Peripheral blood smear
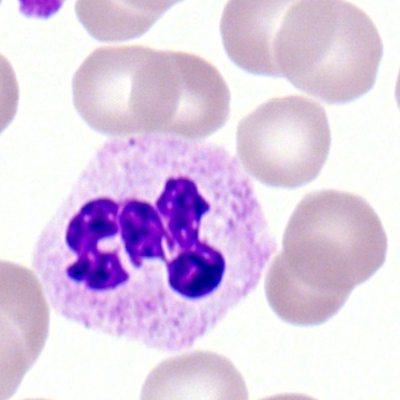Classification — neutrophil (segmented).